Bone marrow smear; brightfield, 40× oil-immersion objective:
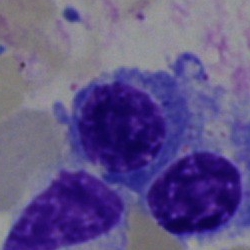
Morphology consistent with a nucleated red cell.